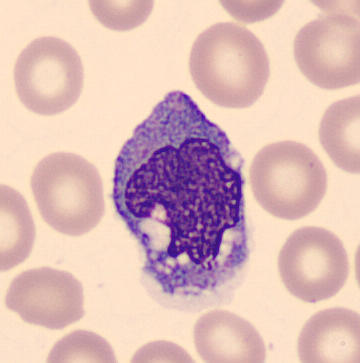 Identified as a monocyte.